Brightfield microscopy, 40× oil immersion · bone marrow smear.
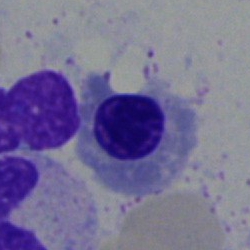 Impression — nucleated red cell.